Bone marrow smear: 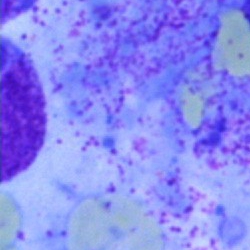

Specimen: bone marrow aspirate smear.
Morphological class: artefact.